Bone marrow aspirate smear
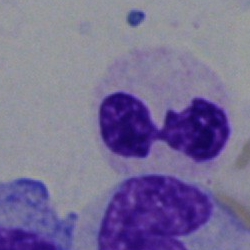

Q: What cell is this?
A: A polymorphonuclear neutrophil.